Bone marrow aspirate smear; brightfield microscopy, 40× oil immersion; cropped around one cell.
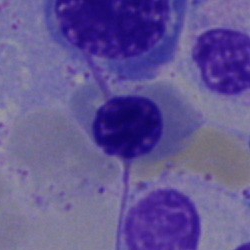

Normoblast.